Bone marrow smear
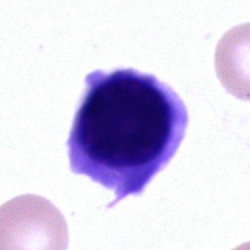 Impression — unidentifiable cell.